Pappenheim-stained · bone marrow aspirate smear · image size 250×250
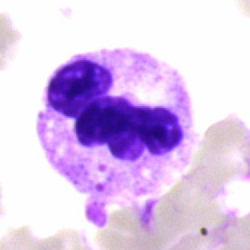A polymorphonuclear neutrophil.